Cell of interest centered in the field; bone marrow aspirate smear; Pappenheim-stained:
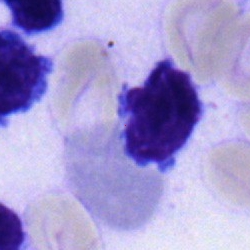 Morphology consistent with a lymphocyte.